Bone marrow aspirate smear — 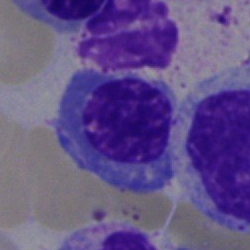

Showing a nucleated red cell.